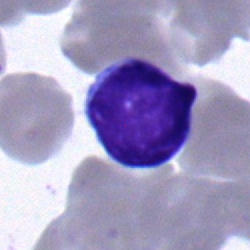Specimen: bone marrow aspirate smear.
Cell: lymphocyte.